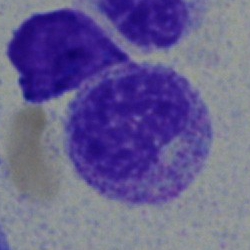 Cell at the center identified as a myelocyte.